Brightfield microscopy, 40× oil immersion; 250×250; bone marrow smear: 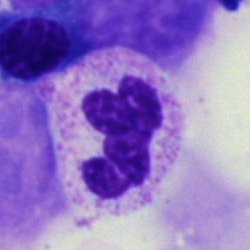
Morphological class — polymorphonuclear neutrophil.